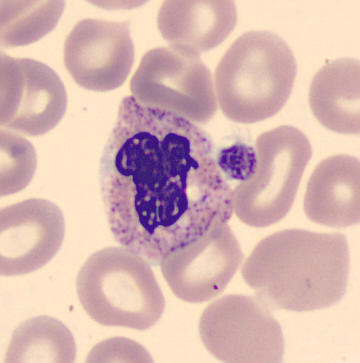Showing a neutrophil (segmented).

Image: Peripheral blood smear.